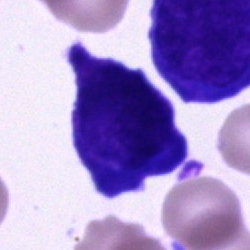 Unidentifiable cell.